Bone marrow aspirate smear:
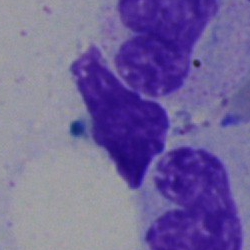Morphological class — artifact.